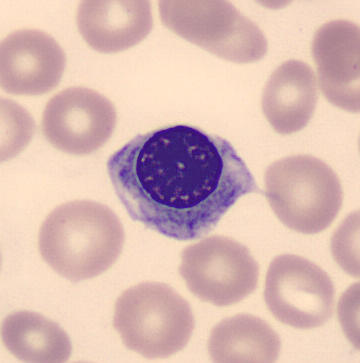 The cell is nucleated red blood cell.